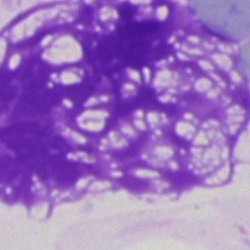Showing an artefact.